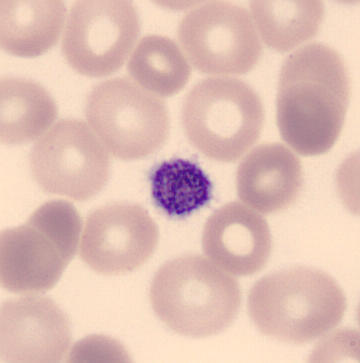 Classification = platelet (thrombocyte).

Image: Peripheral blood smear.